Bone marrow aspirate smear: 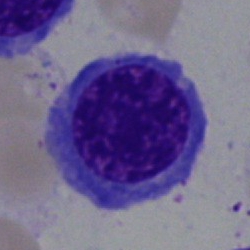

Q: What type of cell is this?
A: Nucleated red blood cell.